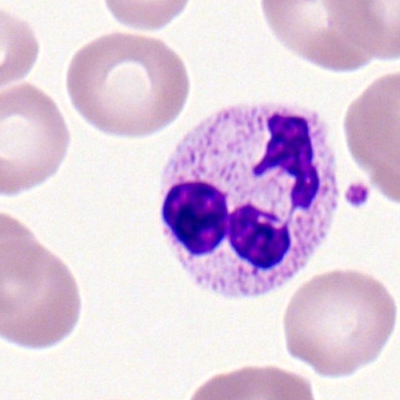 The morphological class is polymorphonuclear neutrophil.